Cropped around one cell. MGG-stained. Bone marrow smear:
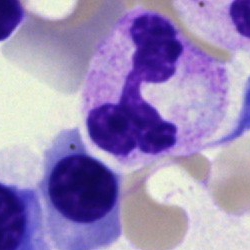Morphological class: neutrophil (segmented).